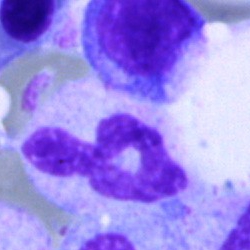 {"cell_type": "polymorphonuclear neutrophil"}